Romanowsky-stained · peripheral blood film
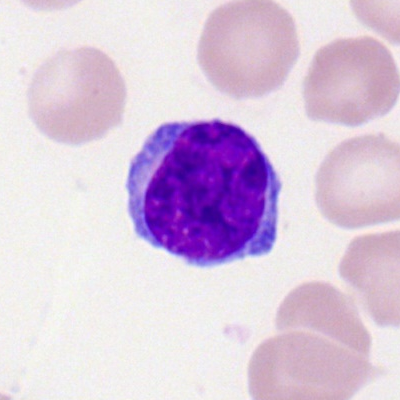

Morphological class: lymphocyte.